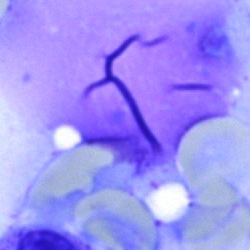{"cell_type": "artefact"}